Bone marrow aspirate smear
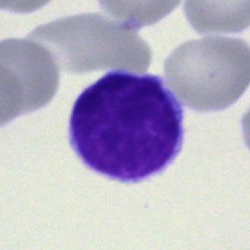

Q: What is shown here?
A: It is a lymphocyte.